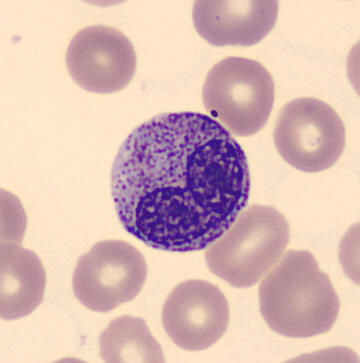
Peripheral blood smear.
Q: What type of cell is this?
A: This is a metamyelocyte.